40× oil immersion; bone marrow aspirate smear:
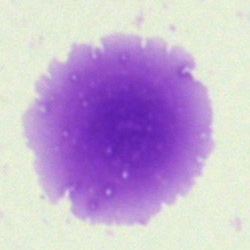 Cell type — artifact.